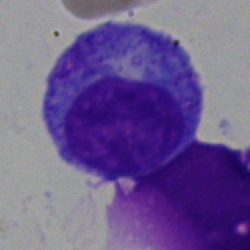 Specimen: bone marrow aspirate smear.
Classification: promyelocyte.
Lineage: myeloid.